250×250 px. Bone marrow smear — 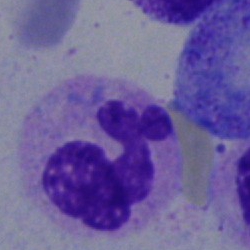 Classification: polymorphonuclear neutrophil.